Bone marrow smear:
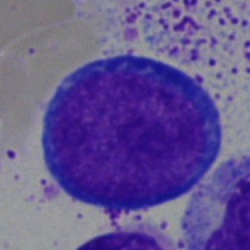

Morphology — pronormoblast.